40× objective, oil immersion. Bone marrow aspirate smear
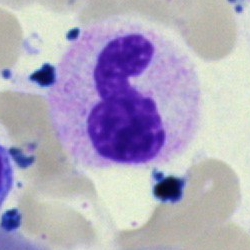
This is a neutrophil (segmented).